Bone marrow aspirate smear:
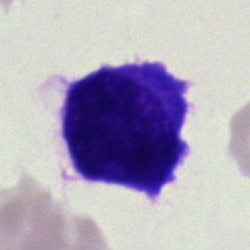

Specimen: bone marrow smear.
Cell: blast cell.